Bone marrow aspirate smear — 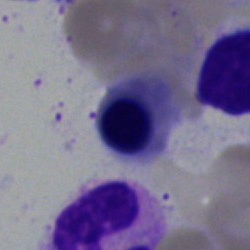Impression — nucleated red cell.